Bone marrow smear:
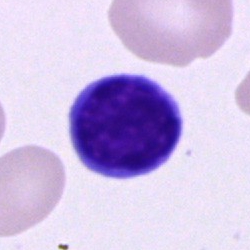
{"cell_type": "lymphocyte", "lineage": "lymphoid"}